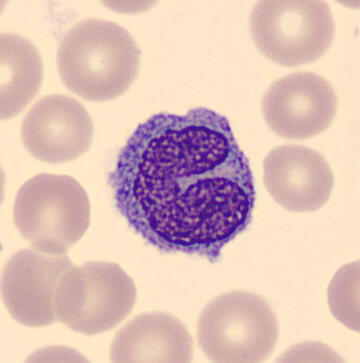Acquisition: May-Grünwald-Giemsa-stained. Peripheral blood film.
Morphology consistent with a monocyte.